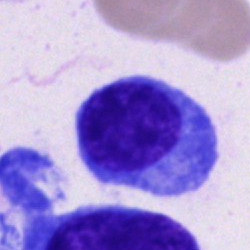
Q: What is the morphological classification of this cell?
A: It is a plasma cell.